Brightfield, 100× oil-immersion objective · peripheral blood film
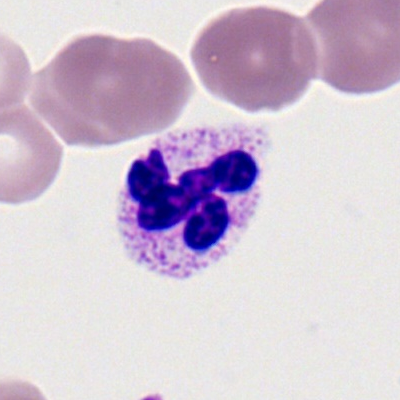 The cell shown is a polymorphonuclear neutrophil.